May-Grünwald-Giemsa/Pappenheim stain; bone marrow smear:
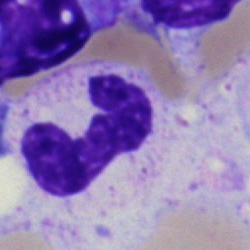
Cell: polymorphonuclear neutrophil.